Field centered on one cell · bone marrow aspirate smear · image size 250×250.
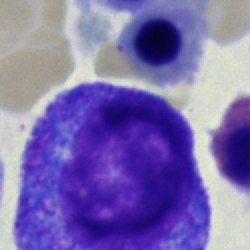

This is a promyelocyte.